Brightfield, 40× oil-immersion objective. Cell of interest centered in the field. Bone marrow aspirate smear: 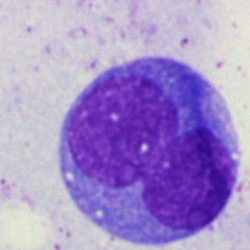 The morphological class is monocyte.